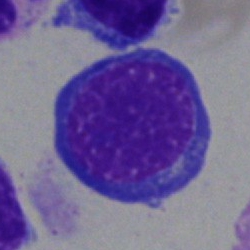
Bone marrow aspirate smear, cell at the center — normoblast.